Brightfield microscopy, 40× oil immersion. May-Grünwald-Giemsa stain. Bone marrow aspirate smear.
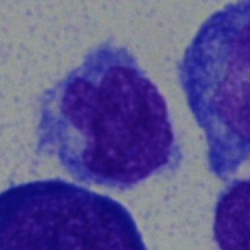Q: What type of cell is this?
A: A monocyte.